Peripheral blood smear. Image size 400×400 — 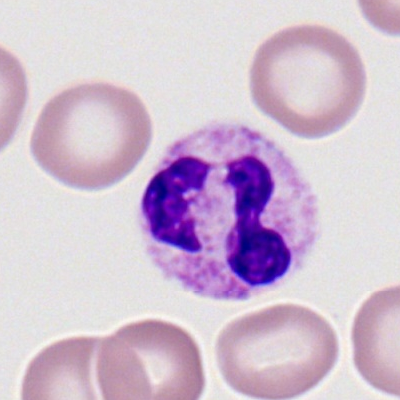
Morphology — polymorphonuclear neutrophil.